Bone marrow smear
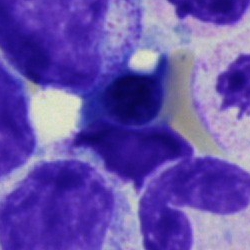 Morphology consistent with an erythroblast.